40× objective, oil immersion; bone marrow smear:
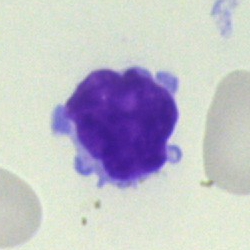

Morphology consistent with a lymphocyte.